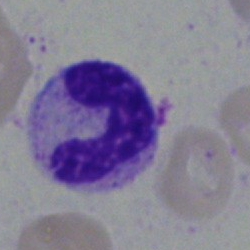 Impression — band-form neutrophil.